Cropped around one cell · May-Grünwald-Giemsa/Pappenheim stain · bone marrow smear
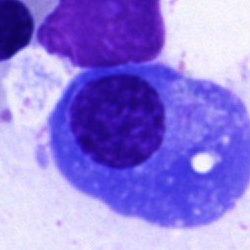A plasma cell.